Bone marrow smear.
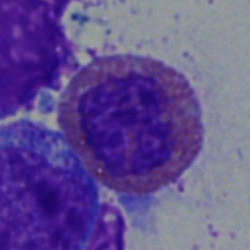
Impression → eosinophil.